250×250; bone marrow smear:
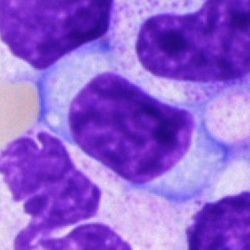 Q: What type of cell is this?
A: Lymphocyte.